Bone marrow aspirate smear · cropped around one cell · brightfield microscopy, 40× oil immersion: 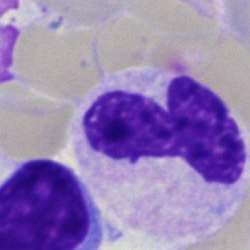
Classification: neutrophil (band).